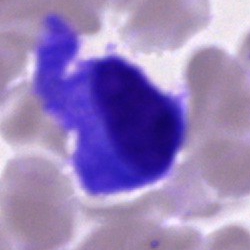 Cell at the center identified as a plasmacyte.